Bone marrow smear
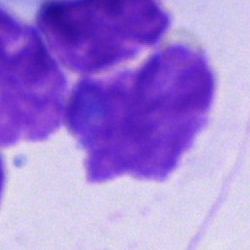Morphology — artefact.